Bone marrow smear; 40× objective, oil immersion; May-Grünwald-Giemsa/Pappenheim stain
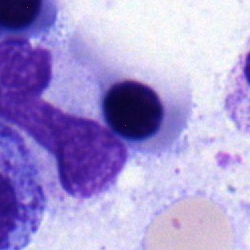

Nucleated red cell.